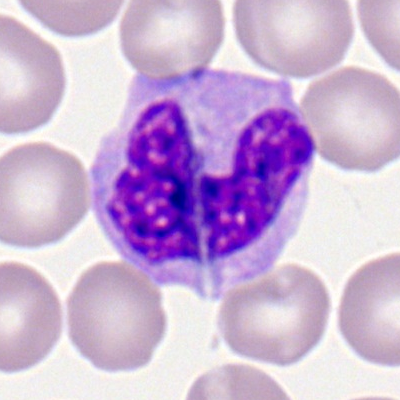

Q: What is shown here?
A: Monocyte.